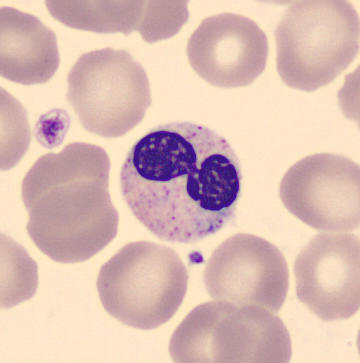 Peripheral blood smear.

Neutrophil (segmented).